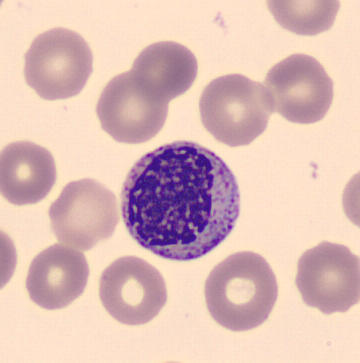The classification is myelocyte.